Brightfield, 100× oil-immersion objective; peripheral blood smear — 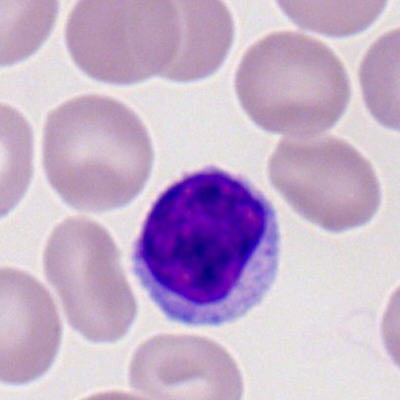

The classification is lymphocyte.